Brightfield microscopy, 40× oil immersion. Image size 250×250. Bone marrow smear:
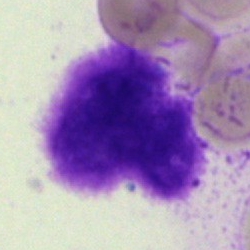

The morphological class is artefact.